40× oil immersion; 250 by 250 pixels; bone marrow smear — 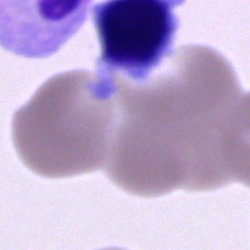 Specimen: bone marrow aspirate smear.
Cell: unidentifiable cell.